Brightfield, 40× oil-immersion objective. Image size 250×250. Bone marrow aspirate smear
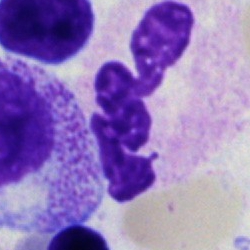 This is a segmented neutrophil.